MGG-stained · bone marrow smear.
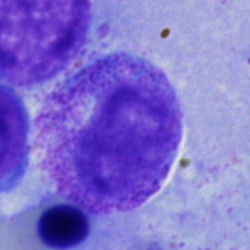 Showing a myelocyte.